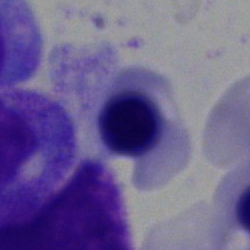 Specimen: bone marrow aspirate smear.
Classification: normoblast.